Cropped around one cell · MGG-stained · bone marrow smear: 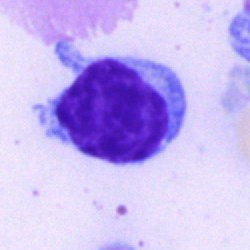 Q: What type of cell is this?
A: It is a lymphocyte.